Field centered on one cell; bone marrow aspirate smear; 250×250 px: 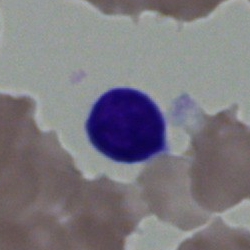
Cell type: lymphocyte.